Brightfield, 40× oil-immersion objective · bone marrow smear — 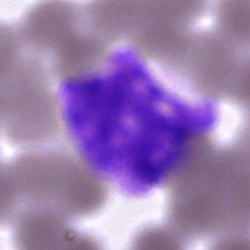
Cell type = artefact.